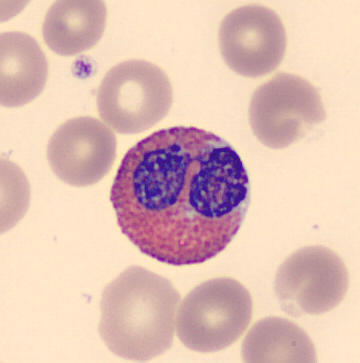

CellaVision DM96; peripheral blood film.
Morphology → eosinophil.